Brightfield microscopy, 40× oil immersion · bone marrow aspirate smear
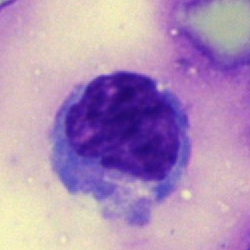
Q: Identify the cell.
A: Monocyte.